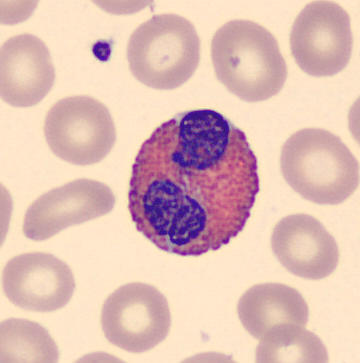Cell — eosinophil.